Bone marrow aspirate smear; single-cell crop; 250×250
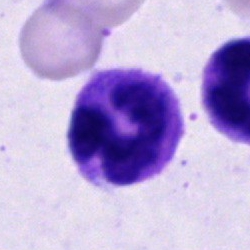

Q: What type of cell is this?
A: It is a segmented neutrophil.